Bone marrow smear · brightfield microscopy, 40× oil immersion · single-cell crop: 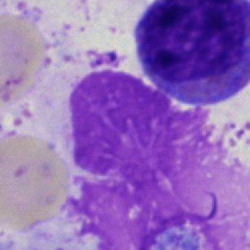 The classification is artifact.